Bone marrow aspirate smear — 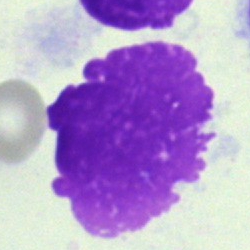Morphology consistent with an artifact.